Bone marrow aspirate smear:
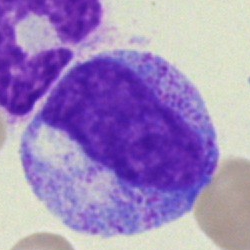Classification: progranulocyte.